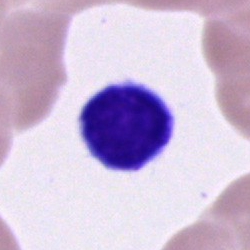

Specimen: bone marrow aspirate smear.
Classification: lymphocyte.